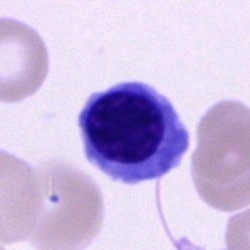

Cell type = normoblast.